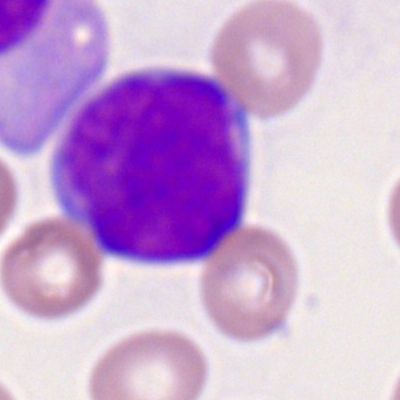

Q: Identify the cell.
A: Lymphocyte.